Peripheral blood smear — 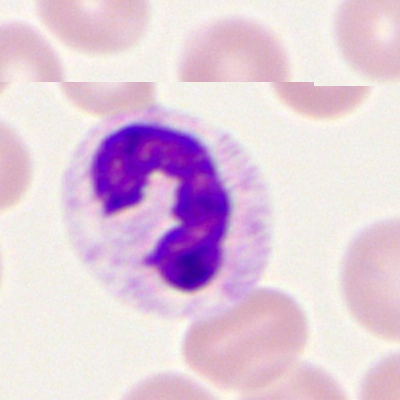 {"cell_type": "neutrophil (segmented)", "lineage": "myeloid"}